May-Grünwald-Giemsa/Pappenheim stain; bone marrow smear
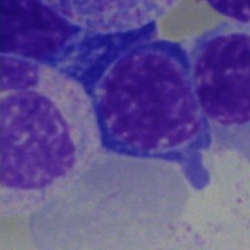Specimen: bone marrow aspirate smear.
Cell: nucleated red blood cell.
Lineage: erythroid.